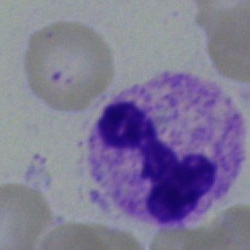
Neutrophil (segmented).